Peripheral blood film · MGG stain: 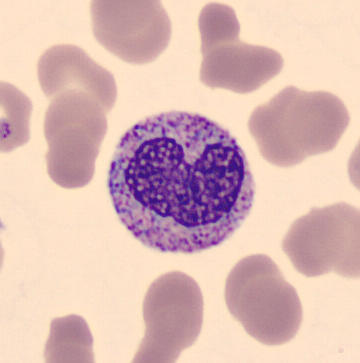 Q: Which cell type is shown here?
A: Metamyelocyte.